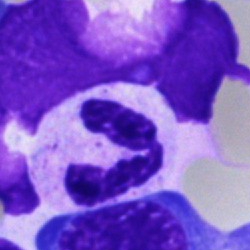

Morphology consistent with a neutrophil (segmented).